Bone marrow smear: 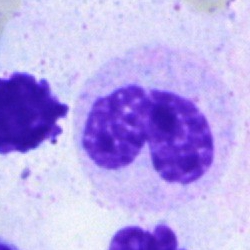 A band neutrophil.